Field centered on one cell; bone marrow smear: 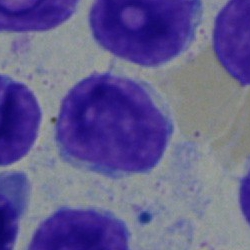
Q: What type of cell is this?
A: It is a lymphocyte.